Bone marrow smear:
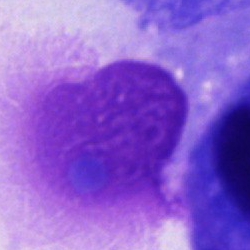Q: Which cell type is shown here?
A: An other cell.